Brightfield microscopy, 40× oil immersion. Bone marrow aspirate smear: 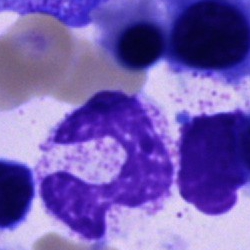

The cell is neutrophil (segmented).